Image size 250×250. Bone marrow smear. May-Grünwald-Giemsa stain — 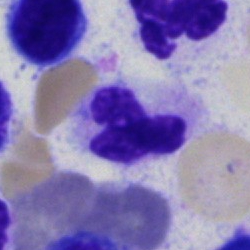Showing a segmented neutrophil.